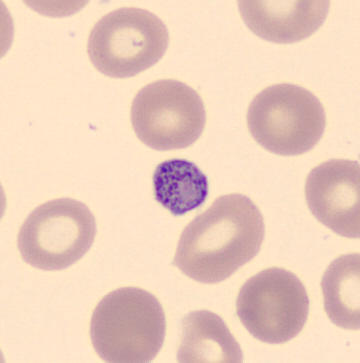A platelet.